Cell of interest centered in the field · MGG-stained · bone marrow smear:
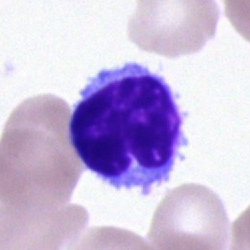
Cell type: monocyte.